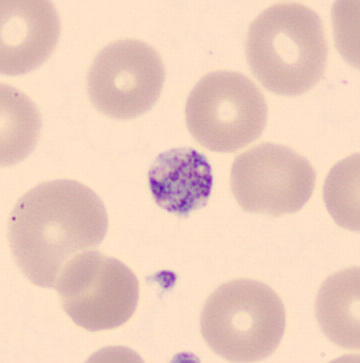 Morphology consistent with a thrombocyte.
Acquisition: Peripheral blood film.